Bone marrow smear. Pappenheim-stained — 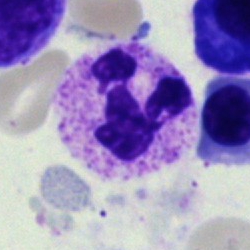Morphology → polymorphonuclear neutrophil.